Bone marrow aspirate smear: 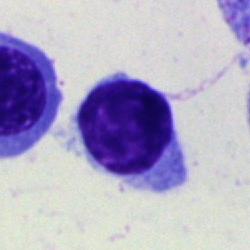

Lymphocyte.